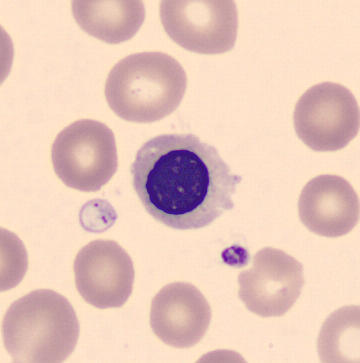

Q: Which cell type is shown here?
A: It is an erythroblast.